Bone marrow aspirate smear: 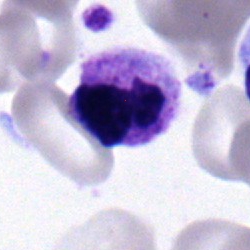
The cell type is neutrophil (segmented).